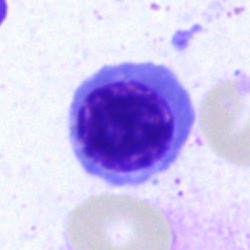Impression — erythroblast.